Bone marrow smear. May-Grünwald-Giemsa stain:
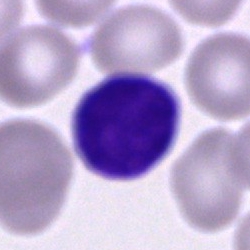 The cell is lymphocyte.